Bone marrow aspirate smear
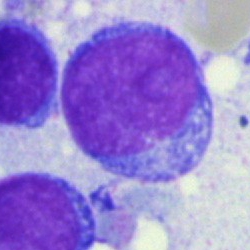
This is a blast.